Bone marrow smear.
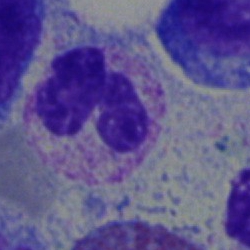

A segmented neutrophil.